Bone marrow aspirate smear.
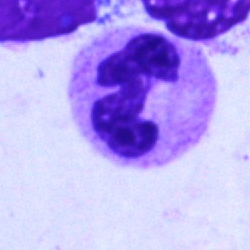Q: Which cell type is shown here?
A: A neutrophil (segmented).